May-Grünwald-Giemsa stain · single-cell crop · bone marrow aspirate smear.
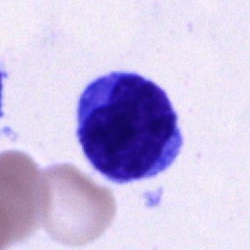

Morphology consistent with a lymphocyte.